Peripheral blood film — 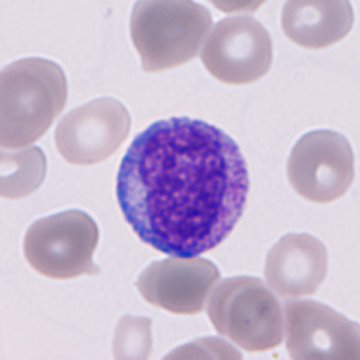

Cell: immature granulocyte.